Bone marrow smear. Image size 250×250 — 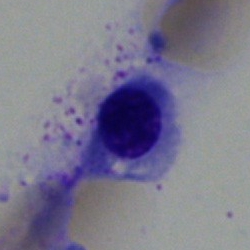The cell shown is an erythroblast.